Peripheral blood smear. Cropped around one cell — 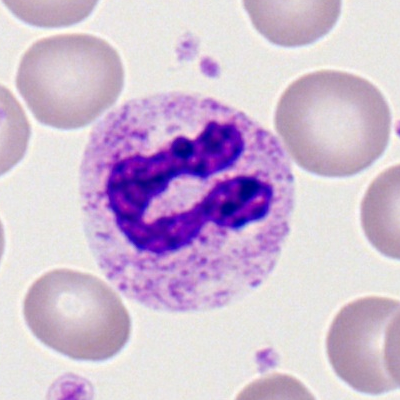 The classification is neutrophil (segmented).